Bone marrow aspirate smear
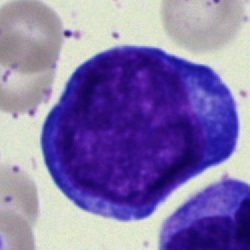Cell at the center identified as a pronormoblast.